Bone marrow aspirate smear: 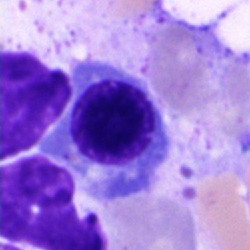

Cell at the center identified as a normoblast.